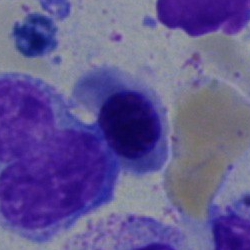
Nucleated red cell.